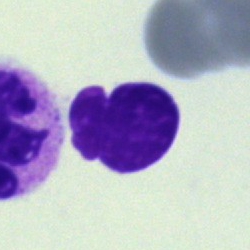Q: What is shown here?
A: Artifact.